May-Grünwald-Giemsa/Pappenheim stain. Bone marrow aspirate smear. Brightfield, 40× oil-immersion objective: 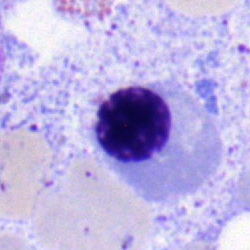
The cell shown is a normoblast.